250×250; bone marrow aspirate smear; MGG-stained
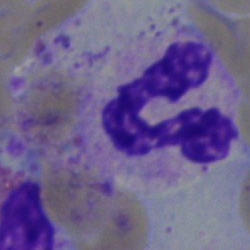 Morphology consistent with a segmented neutrophil.